Bone marrow aspirate smear:
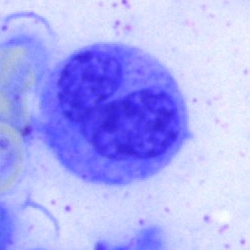

Q: What type of cell is this?
A: It is a stab cell.